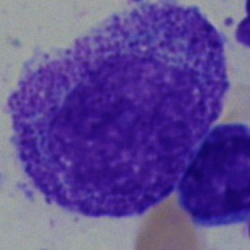 Specimen: bone marrow aspirate smear.
Cell: promyelocyte.
Lineage: myeloid.